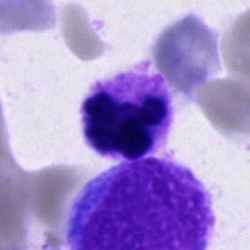 Classification: neutrophil (segmented).